Bone marrow aspirate smear:
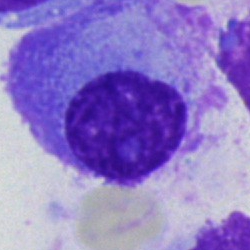 This is a plasmacyte.